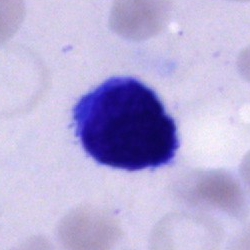

{"cell_type": "lymphocyte", "lineage": "lymphoid"}